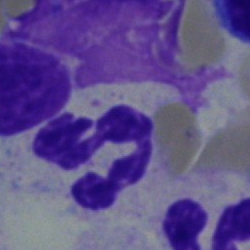Cell at the center identified as a polymorphonuclear neutrophil.